Peripheral blood film — 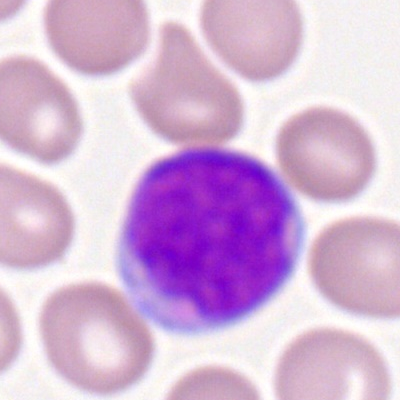

Cell at the center identified as a myeloid blast.